Bone marrow smear; 250 by 250 pixels — 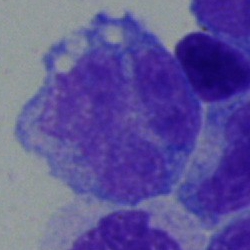The cell is monocyte.